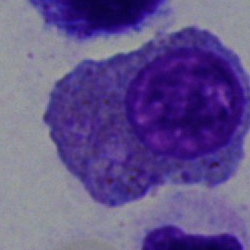
Morphology → eosinophilic granulocyte.